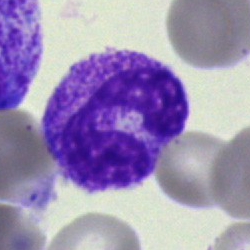Specimen: bone marrow smear.
Cell type: neutrophil (segmented).
Lineage: myeloid.